Pappenheim-stained; bone marrow aspirate smear:
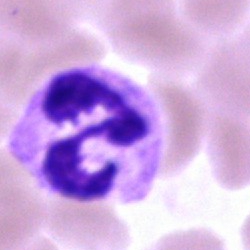
Specimen: bone marrow smear.
Cell type: neutrophil (segmented).
Lineage: myeloid.